Bone marrow smear
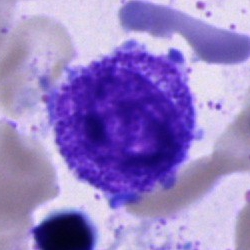Cell type: promyelocyte.